40× objective, oil immersion; bone marrow aspirate smear; Pappenheim-stained — 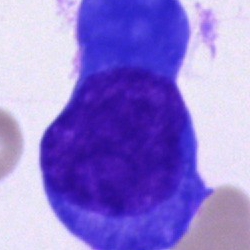 A plasma cell.